Bone marrow smear · Pappenheim-stained
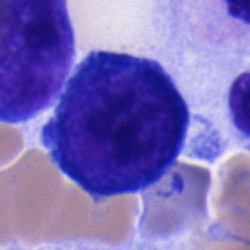 Cell at the center identified as a proerythroblast.